Bone marrow smear — 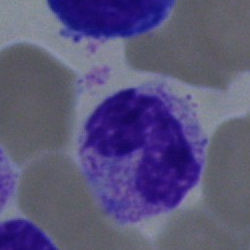Specimen: bone marrow smear.
Morphological class: stab cell.
Lineage: myeloid.